Bone marrow aspirate smear; single-cell crop.
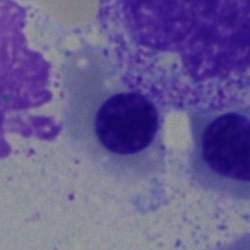 This is a nucleated red cell.